Peripheral blood smear
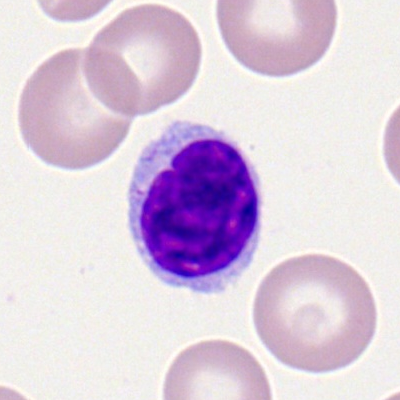 Q: What cell is this?
A: A typical lymphocyte.